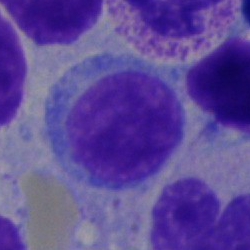

A lymphocyte on a bone marrow smear.